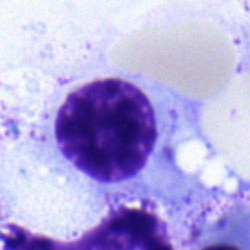

Cell: nucleated red cell.